40× objective, oil immersion. Bone marrow smear
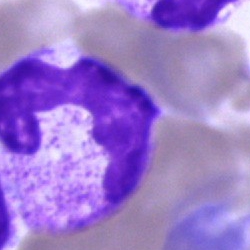 Q: Which cell type is shown here?
A: It is a segmented neutrophil.